Bone marrow smear — 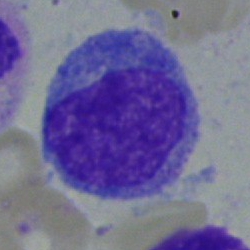 Cell at the center identified as a monocyte.